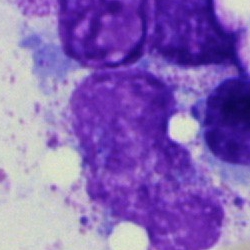 An artefact.